Image size 250×250; bone marrow aspirate smear; cropped around one cell:
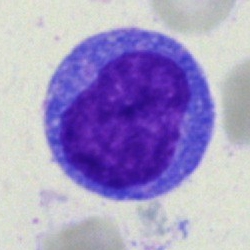Specimen: bone marrow smear.
Cell: blast.